Bone marrow smear.
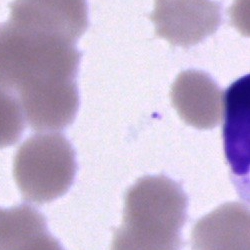
Cell: artefact.